Bone marrow aspirate smear; May-Grünwald-Giemsa stain; brightfield, 40× oil-immersion objective — 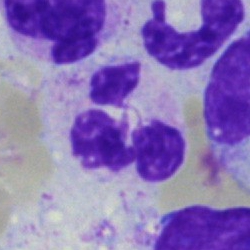 Q: What cell is this?
A: Polymorphonuclear neutrophil.